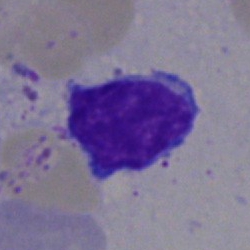Bone marrow aspirate smear, cell at the center — lymphocyte.